Pappenheim-stained. Bone marrow smear
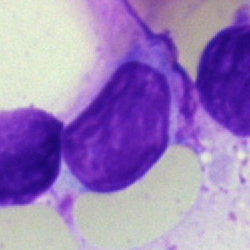The cell shown is an artefact.